Peripheral blood smear.
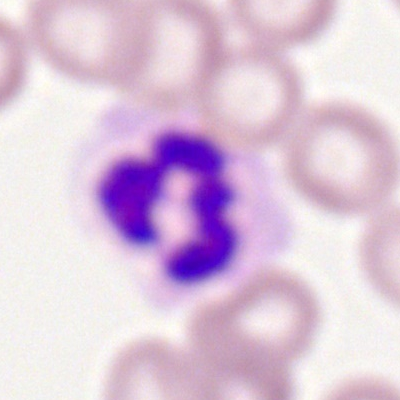

Cell at the center identified as a polymorphonuclear neutrophil.